Cell of interest centered in the field · bone marrow smear — 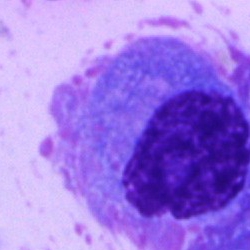 Cell type: plasma cell.